Single-cell crop · bone marrow aspirate smear.
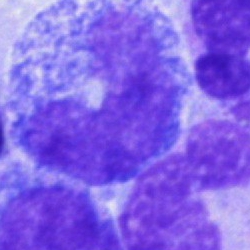Specimen: bone marrow smear.
Cell: monocyte.